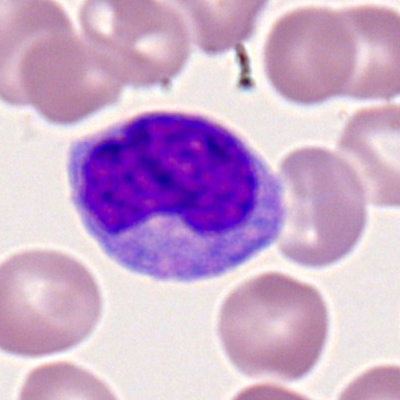

Morphological class: monocyte.